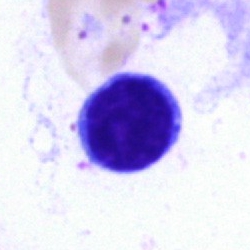
Cell type = lymphocyte.